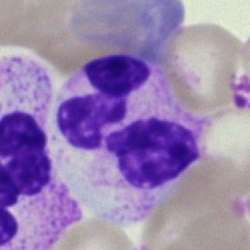

Morphology → segmented neutrophil.